Brightfield, 40× oil-immersion objective · bone marrow smear · MGG-stained
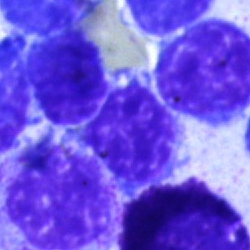
The cell shown is a lymphocyte.